Bone marrow aspirate smear · cropped around one cell:
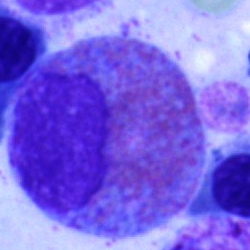

Impression — eosinophil.